Bone marrow aspirate smear
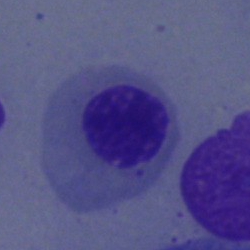Morphology — nucleated red blood cell.